Bone marrow aspirate smear
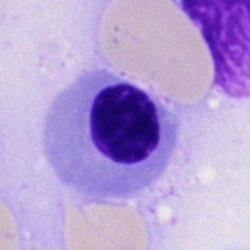
This is a nucleated red cell.